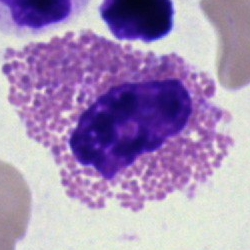This is an eosinophil.